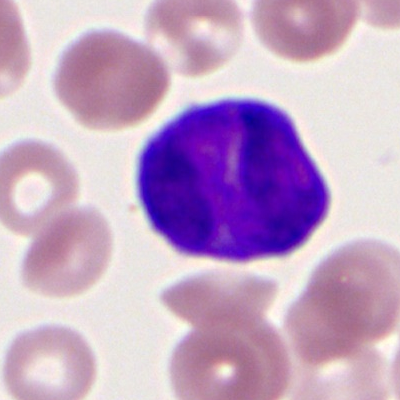 Peripheral blood smear showing a bilobed promyelocyte.